Bone marrow smear · cropped around one cell:
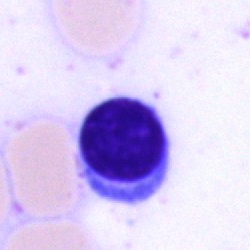
Q: What cell is this?
A: It is a lymphocyte.